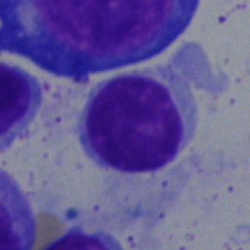The morphological class is lymphocyte.